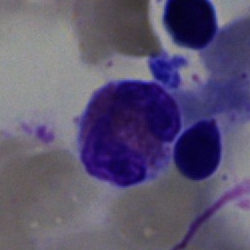
Cell = eosinophilic granulocyte.